Field centered on one cell; bone marrow smear.
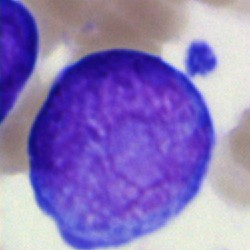
Specimen: bone marrow smear.
Morphological class: blast cell.